Bone marrow aspirate smear; 40× objective, oil immersion
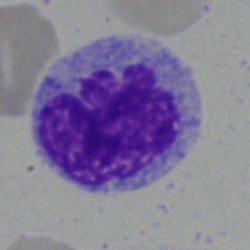

Morphology consistent with a monocyte.